Bone marrow aspirate smear: 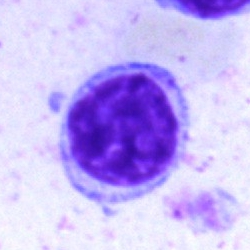 Q: What cell is this?
A: This is a lymphocyte.